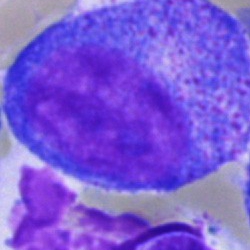
{"cell_type": "promyelocyte"}